250×250 px; bone marrow aspirate smear:
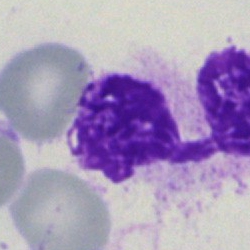
This is a neutrophil (segmented).